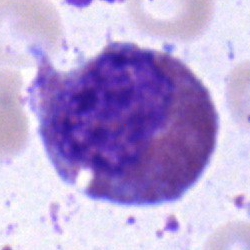
Showing an eosinophil.